Peripheral blood smear — 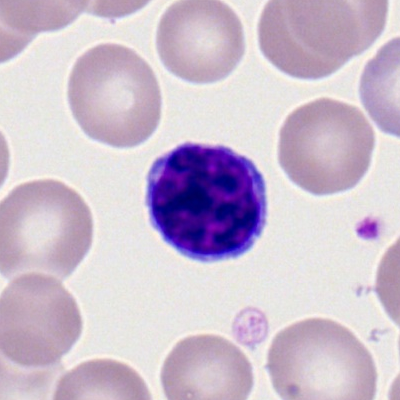
{"cell_type": "typical lymphocyte"}